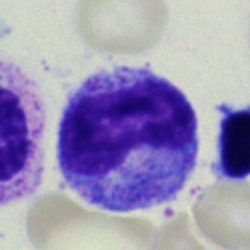 Impression → stab cell.